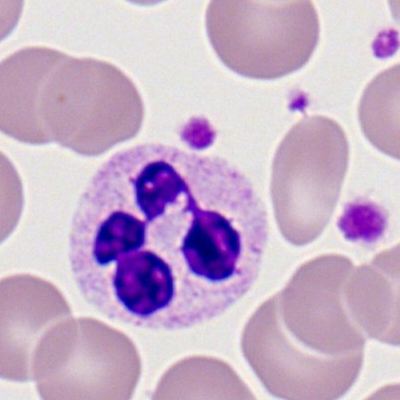 Q: What is the morphological classification of this cell?
A: It is a segmented neutrophil.